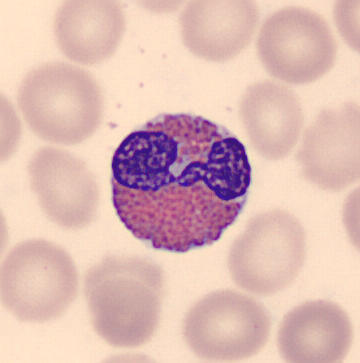
Peripheral blood smear showing an eosinophilic granulocyte.